Bone marrow aspirate smear — 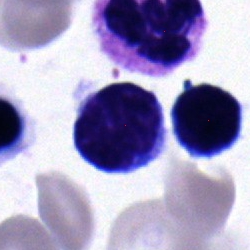
Q: What cell is this?
A: This is a lymphocyte.